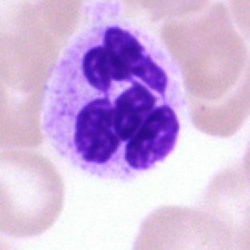

Single-cell crop from a bone marrow smear: polymorphonuclear neutrophil.